Pappenheim-stained. Bone marrow smear. Brightfield, 40× oil-immersion objective: 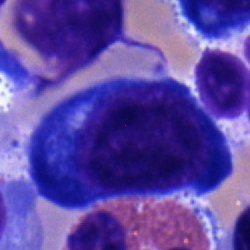 Q: What cell is this?
A: It is a pronormoblast.